250×250; bone marrow smear — 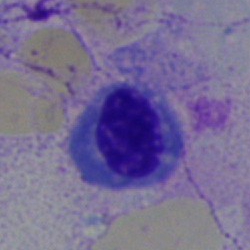Q: What is the morphological classification of this cell?
A: It is a normoblast.